Brightfield, 100× oil-immersion objective · peripheral blood smear: 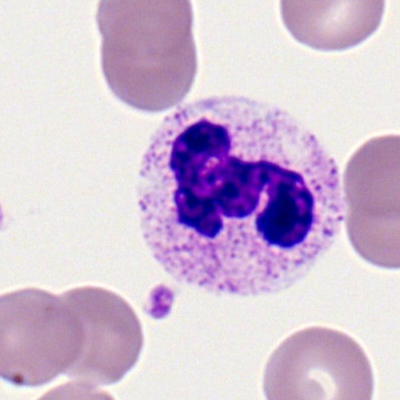This is a neutrophil (segmented).